Brightfield microscopy, 40× oil immersion. Bone marrow aspirate smear. 250×250 px.
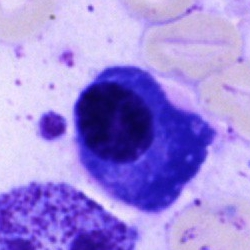

Morphological class — plasmacyte.